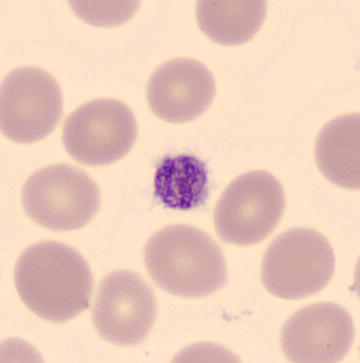Peripheral blood film · CellaVision DM96 digital cell image · MGG-stained. {"cell_type": "thrombocyte"}